Bone marrow smear:
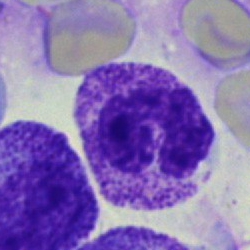 The cell is stab cell.